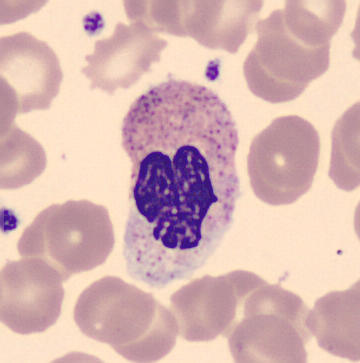 Morphological class = neutrophil (segmented). Peripheral blood film.